Bone marrow aspirate smear
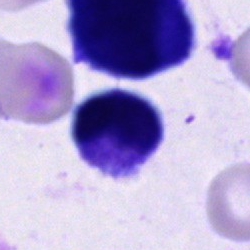

Q: Which cell type is shown here?
A: An unidentifiable cell.